Peripheral blood smear — 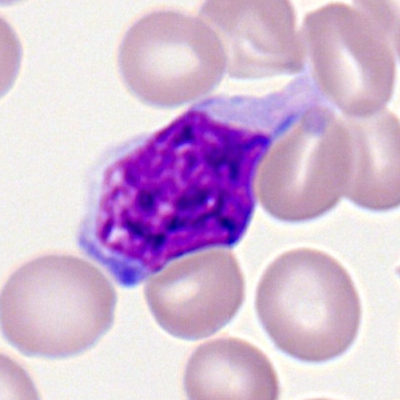 Cell type: lymphocyte.